Field centered on one cell; bone marrow aspirate smear: 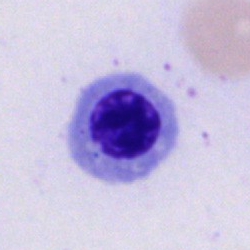
{"cell_type": "nucleated red blood cell"}